Bone marrow smear. Cropped around one cell. May-Grünwald-Giemsa stain.
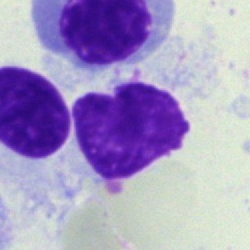Q: What is shown here?
A: It is an artefact.